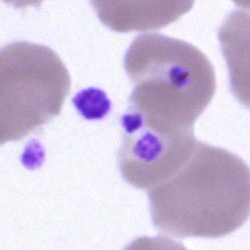Showing an artefact.